Cropped around one cell. MGG-stained. Bone marrow aspirate smear
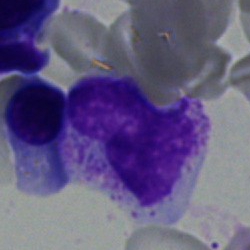 Classification — metamyelocyte.